Bone marrow smear
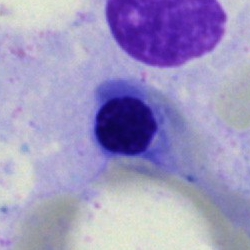

Impression — erythroblast.